40× objective, oil immersion; bone marrow smear; MGG-stained.
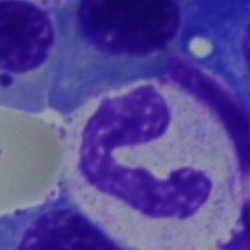 Showing a polymorphonuclear neutrophil.